Peripheral blood film.
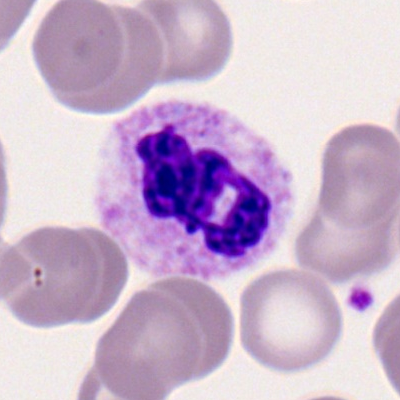Specimen: peripheral blood smear.
Cell type: neutrophil (segmented).
Lineage: myeloid.